Bone marrow aspirate smear; cell of interest centered in the field: 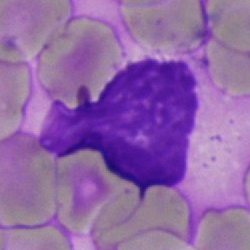

Specimen: bone marrow smear.
Cell: artifact.